Single-cell crop · bone marrow smear.
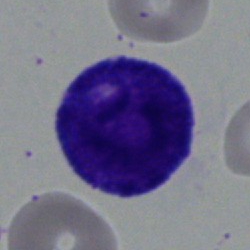 Q: What is the morphological classification of this cell?
A: Promyelocyte.